Bone marrow aspirate smear; field centered on one cell — 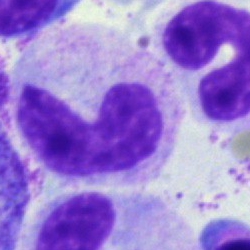
The classification is band neutrophil.